May-Grünwald-Giemsa/Pappenheim stain. Bone marrow aspirate smear.
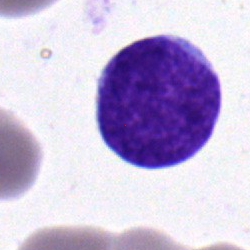
Specimen: bone marrow smear.
Cell: blast cell.